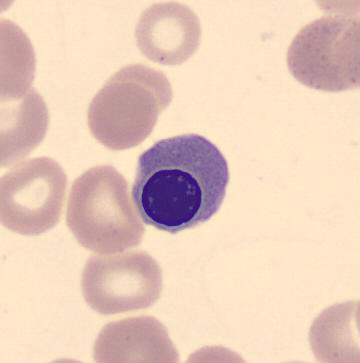

Acquisition: Peripheral blood film; single-cell crop.

A normoblast.